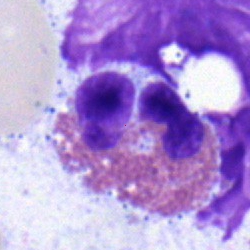
Morphology → eosinophil.